Bone marrow aspirate smear.
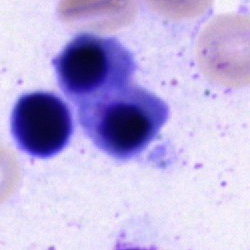{"cell_type": "nucleated red cell"}